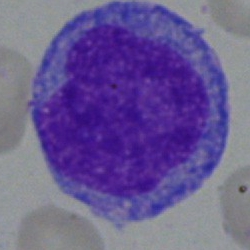This is a promyelocyte.